Bone marrow aspirate smear · 250×250 px · Pappenheim-stained: 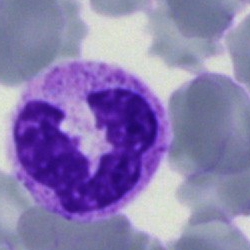
Morphology consistent with a polymorphonuclear neutrophil.